Bone marrow aspirate smear.
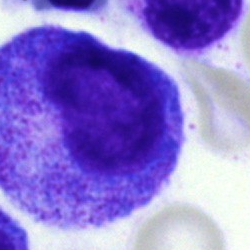
Q: What is shown here?
A: It is a progranulocyte.